Bone marrow smear · cropped around one cell:
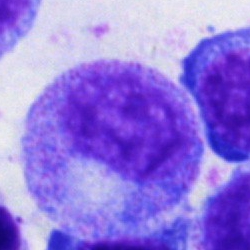 Specimen: bone marrow aspirate smear.
Cell type: progranulocyte.
Lineage: myeloid.